Peripheral blood film. Cropped around one cell — 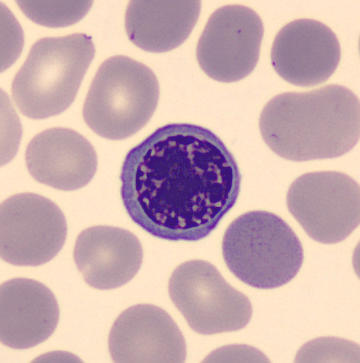
A nucleated red blood cell.